40× oil immersion. 250×250 px. Bone marrow aspirate smear:
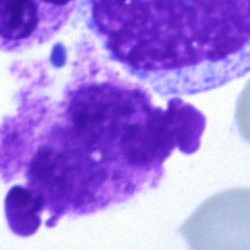

Q: What is shown here?
A: This is an artefact.